Bone marrow aspirate smear; image size 250×250; brightfield, 40× oil-immersion objective:
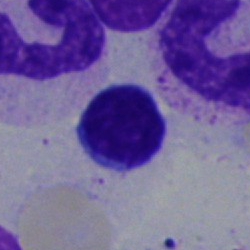Q: What cell is this?
A: Lymphocyte.